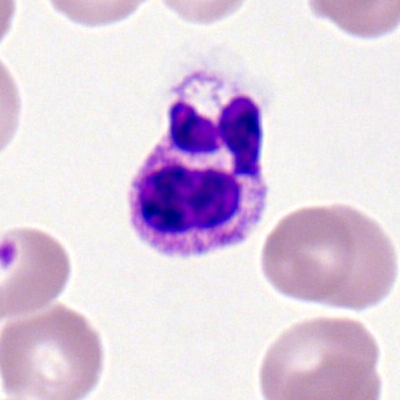 Cell — neutrophil (segmented).